Bone marrow smear. 40× objective, oil immersion — 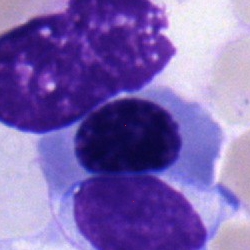

Showing a nucleated red blood cell.